Bone marrow smear; Pappenheim-stained; 40× oil immersion:
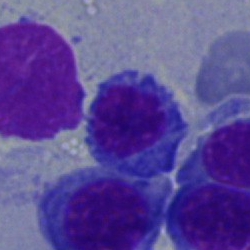 Morphological class — nucleated red cell.